Cell of interest centered in the field; MGG-stained; bone marrow aspirate smear
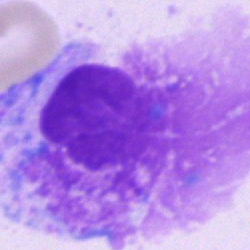 Impression — artefact.